Bone marrow smear:
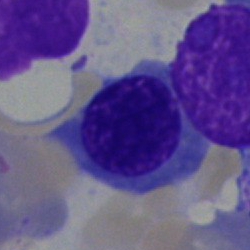
Showing a nucleated red blood cell.